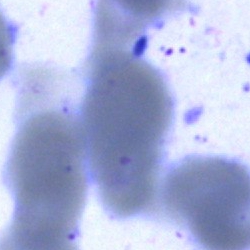 {"cell_type": "artifact"}